Bone marrow smear · MGG-stained:
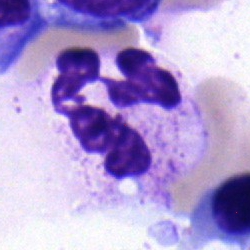

The cell shown is a segmented neutrophil.